Peripheral blood film — 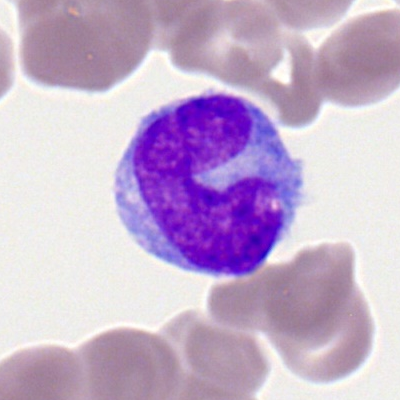 Q: What cell is this?
A: This is a monocyte.